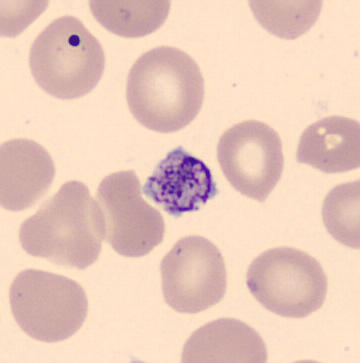

Classification — thrombocyte.